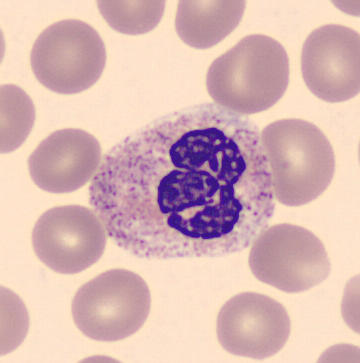 Morphology → segmented neutrophil.